Bone marrow smear — 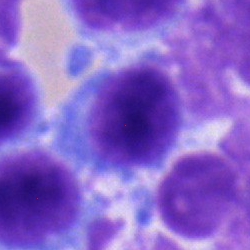

A lymphocyte.